Bone marrow smear · brightfield microscopy, 40× oil immersion · Pappenheim-stained — 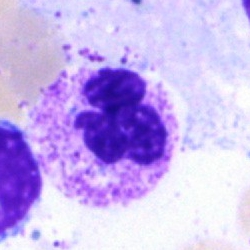Q: What is the morphological classification of this cell?
A: It is a neutrophil (segmented).